Bone marrow aspirate smear; 250×250: 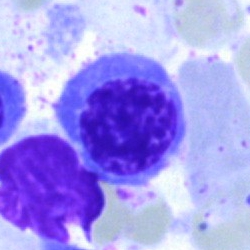 Morphology consistent with a nucleated red cell.